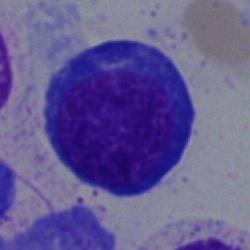
Classification: proerythroblast.